Bone marrow smear
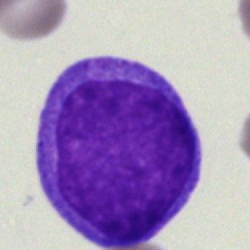
Q: Which cell type is shown here?
A: This is a blast.